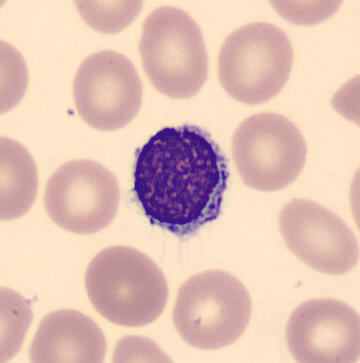

Peripheral blood smear showing a lymphocyte.